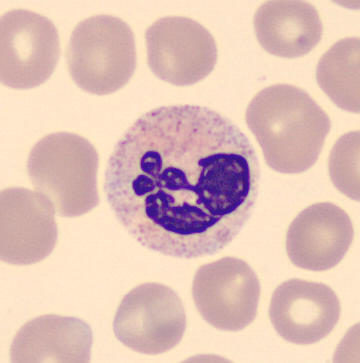

Preparation: Peripheral blood film · field centered on one cell.
Morphological class = polymorphonuclear neutrophil.